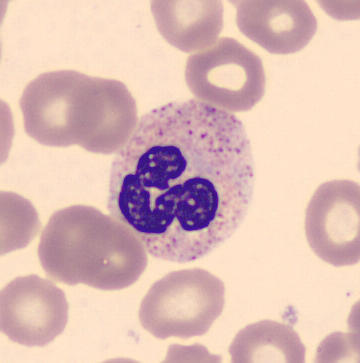Cell: neutrophil (segmented). Peripheral blood smear.